Bone marrow smear
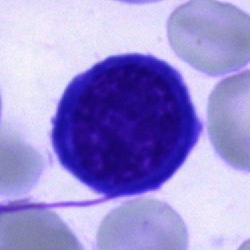

Morphology consistent with an erythroblast.